Bone marrow smear: 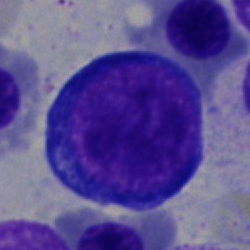

The cell shown is a pronormoblast.